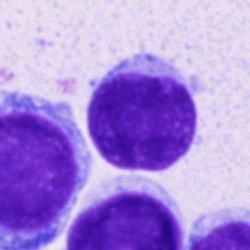
Lymphocyte.